Bone marrow smear: 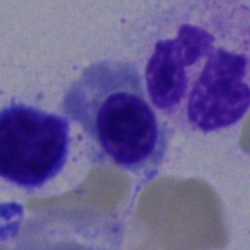

{"cell_type": "normoblast", "lineage": "erythroid"}